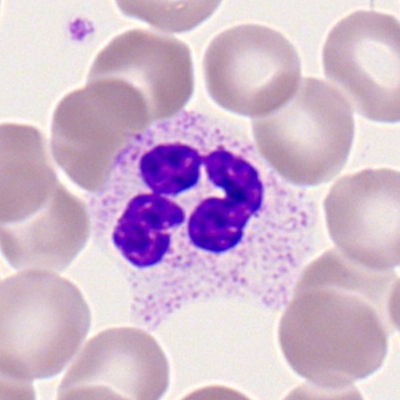 {"cell_type": "neutrophil (segmented)", "lineage": "myeloid"}